Bone marrow aspirate smear: 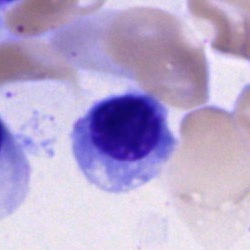

An erythroblast.